Cropped around one cell. Bone marrow aspirate smear:
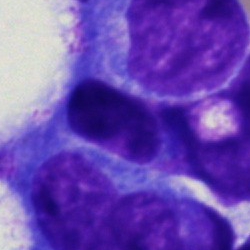 Morphology — artifact.